Peripheral blood smear. 100× objective, oil immersion: 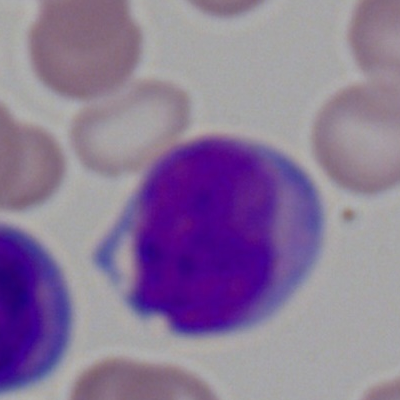

Classification — myeloblast.